Romanowsky stain; peripheral blood film; single-cell crop:
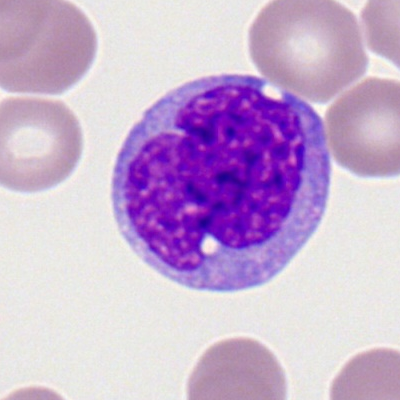 Impression — monocyte.